Peripheral blood smear. Romanowsky-stained:
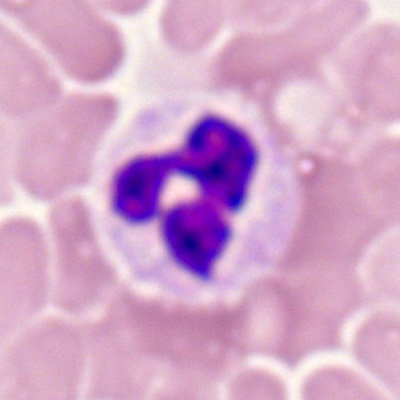Specimen: peripheral blood film.
Morphological class: segmented neutrophil.
Lineage: myeloid.